Bone marrow smear
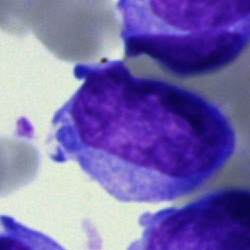 Specimen: bone marrow smear.
Cell type: blast.